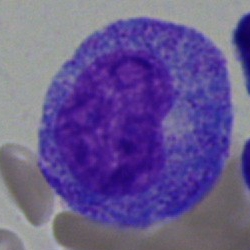The classification is promyelocyte.